Bone marrow smear:
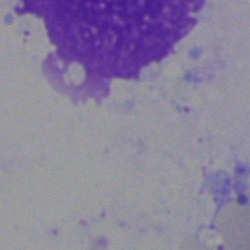
Artefact.